250×250. Bone marrow smear. Brightfield microscopy, 40× oil immersion:
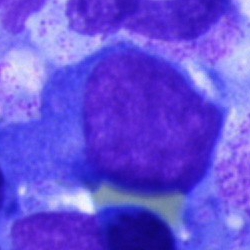

Morphology — blast.